Bone marrow aspirate smear.
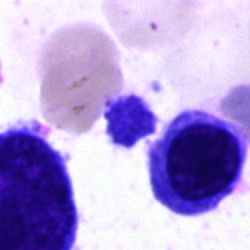Cell at the center identified as an erythroblast.